Bone marrow smear; May-Grünwald-Giemsa stain
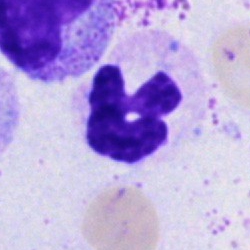 Morphology → neutrophil (segmented).